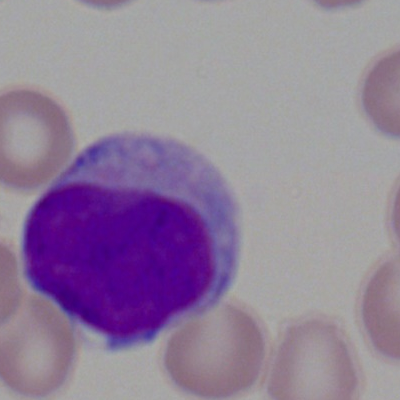
Cell = myeloblast.